May-Grünwald-Giemsa/Pappenheim stain · bone marrow aspirate smear:
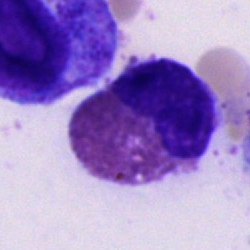 The cell shown is an eosinophilic granulocyte.